Bone marrow aspirate smear · single-cell crop:
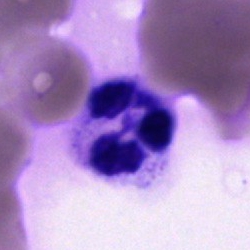
This is a neutrophil (segmented).